Field centered on one cell. 250×250 px. Bone marrow smear:
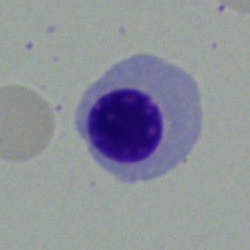
Classification — normoblast.